Bone marrow smear · image size 250×250 — 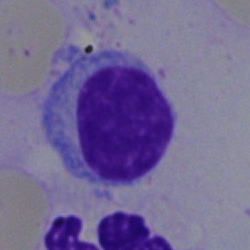 Lymphocyte.